Bone marrow aspirate smear
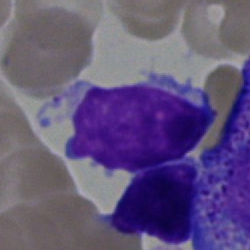The cell shown is a lymphocyte.